Pappenheim-stained; bone marrow smear
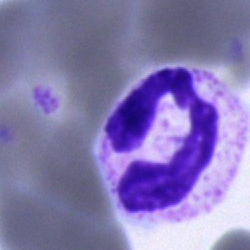

Impression → polymorphonuclear neutrophil.